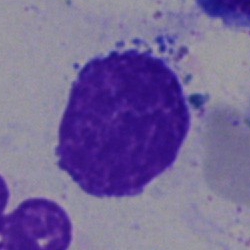Morphological class — artifact.